Peripheral blood film; 100× oil immersion:
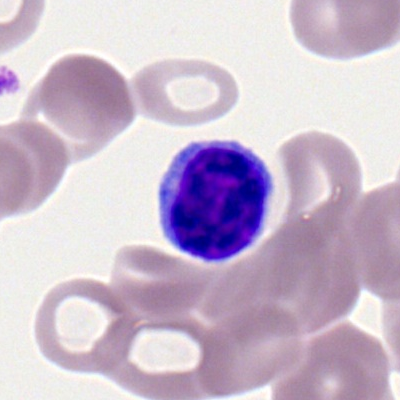The cell is lymphocyte.